Bone marrow smear.
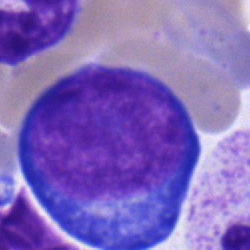 Impression — proerythroblast.